Bone marrow smear · 250×250: 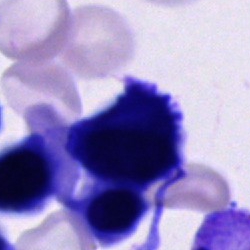This is an unidentifiable cell.